Bone marrow aspirate smear.
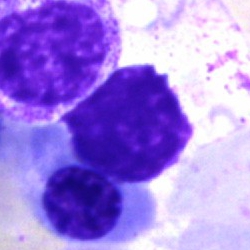Specimen: bone marrow aspirate smear.
Morphological class: normoblast.
Lineage: erythroid.